Bone marrow aspirate smear · 40× objective, oil immersion.
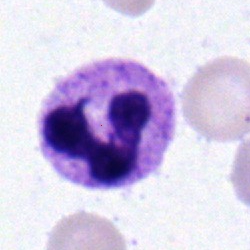

Cell type = neutrophil (segmented).